Peripheral blood film · image size 400×400 — 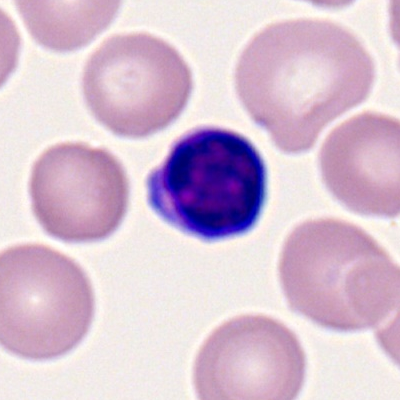 Cell type = lymphocyte.